Bone marrow smear.
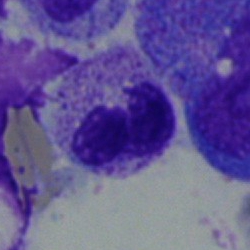 Q: Which cell type is shown here?
A: It is a neutrophil (segmented).